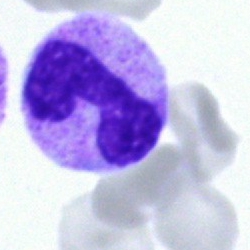 Cell = stab cell.